Bone marrow smear: 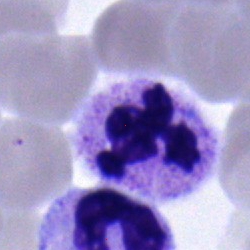 {"cell_type": "polymorphonuclear neutrophil", "lineage": "myeloid"}